Bone marrow smear: 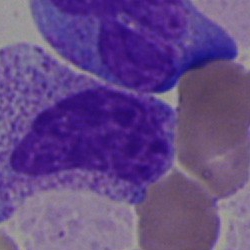
Morphological class — myelocyte.